Bone marrow aspirate smear — 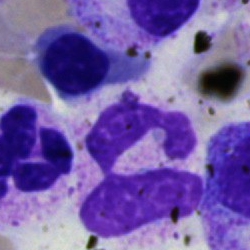Segmented neutrophil.